Bone marrow smear · May-Grünwald-Giemsa stain.
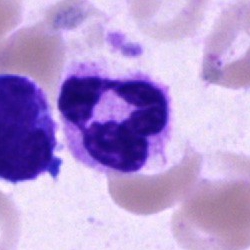{"cell_type": "neutrophil (segmented)"}